Bone marrow aspirate smear
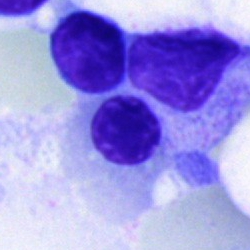 Morphological class: normoblast.